Peripheral blood smear; field centered on one cell
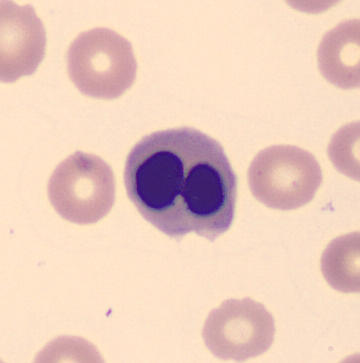
Classification: normoblast.